Bone marrow smear; 250×250 px: 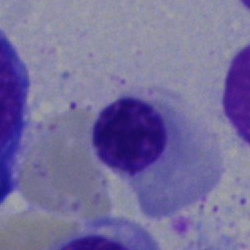
Classification = erythroblast.